Pappenheim-stained; bone marrow smear.
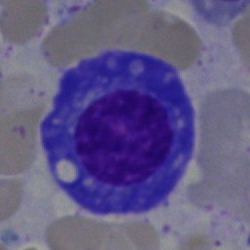Classification — plasma cell.